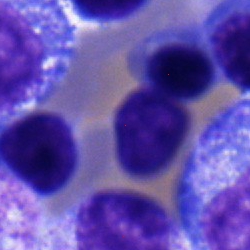Morphology — lymphocyte.